Peripheral blood smear; 100× objective, oil immersion; Romanowsky-type stain:
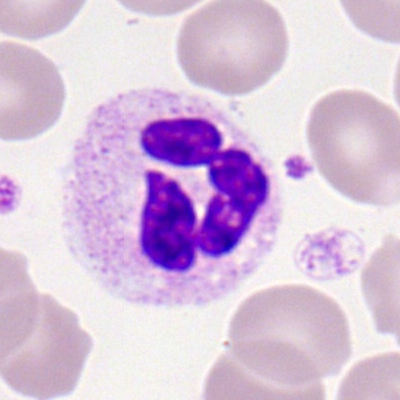

Morphological class: segmented neutrophil.